Bone marrow smear:
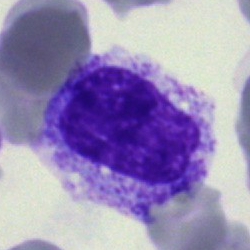 Cell — myelocyte.